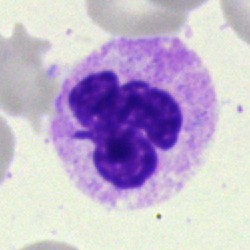
Morphological class — neutrophil (segmented).